Bone marrow smear; MGG-stained
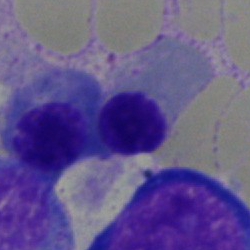

Morphology — erythroblast.